Pappenheim-stained · bone marrow aspirate smear · 40× objective, oil immersion.
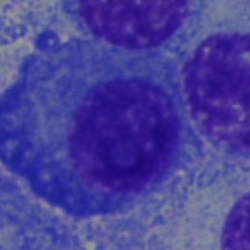 The morphological class is plasma cell.